Bone marrow smear
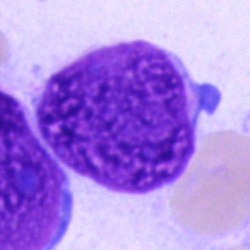

Q: What is shown here?
A: Artefact.